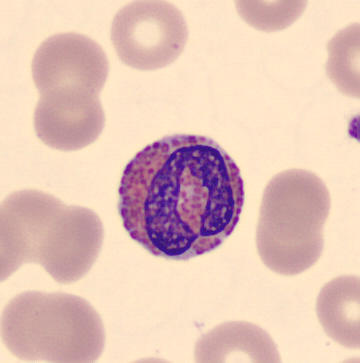Cell type: eosinophilic granulocyte. Acquisition: 360 by 363 pixels. Peripheral blood smear.